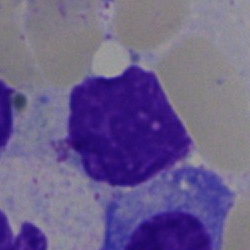
Specimen: bone marrow smear.
Classification: artifact.